Bone marrow aspirate smear
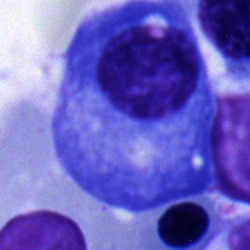{"cell_type": "plasma cell"}